Brightfield, 40× oil-immersion objective · May-Grünwald-Giemsa/Pappenheim stain · bone marrow aspirate smear
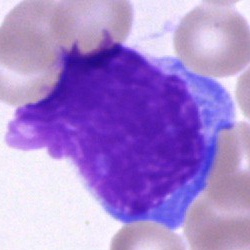

Artifact.